Peripheral blood smear: 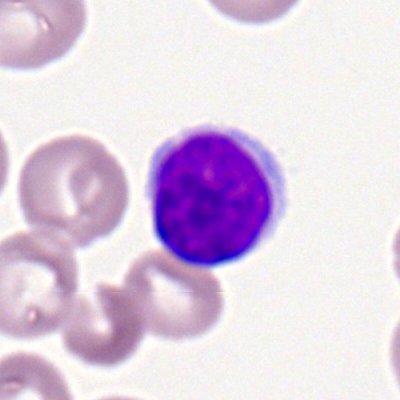Morphology → lymphocyte.